Bone marrow smear
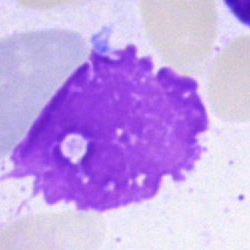 {"cell_type": "artifact"}